Bone marrow aspirate smear; May-Grünwald-Giemsa stain; cropped around one cell: 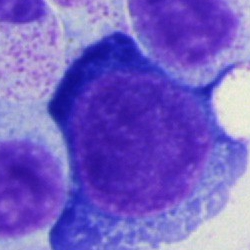 Q: What cell is this?
A: A proerythroblast.